Bone marrow aspirate smear; brightfield, 40× oil-immersion objective; May-Grünwald-Giemsa stain: 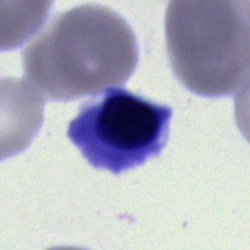
Morphology consistent with a nucleated red blood cell.